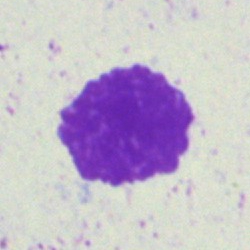Specimen: bone marrow aspirate smear.
Classification: artifact.